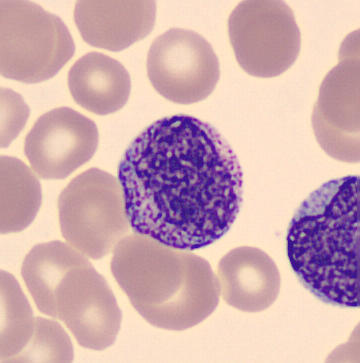

Cell — myelocyte. Acquisition: Peripheral blood film.